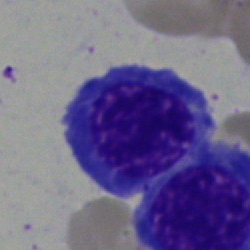 Cell type — nucleated red cell.